Bone marrow smear — 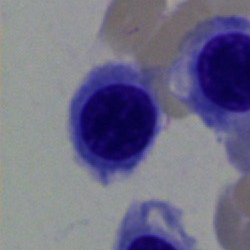 Morphology — nucleated red cell.